Bone marrow smear: 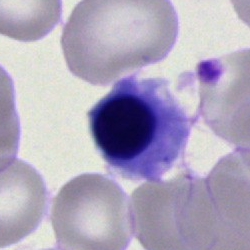 Morphology consistent with an erythroblast.